May-Grünwald-Giemsa stain. Bone marrow aspirate smear: 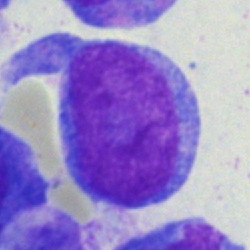

Q: What cell is this?
A: Blast.